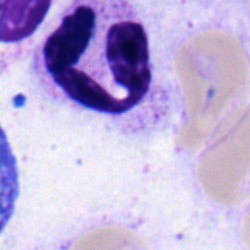
Specimen: bone marrow smear.
Classification: neutrophil (segmented).
Lineage: myeloid.